Bone marrow aspirate smear: 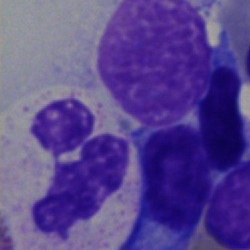

Q: What is shown here?
A: This is a neutrophil (segmented).